Field centered on one cell; bone marrow aspirate smear: 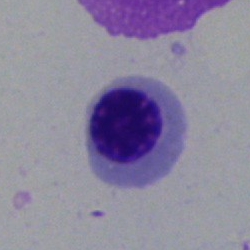
The classification is normoblast.